Bone marrow smear; 250×250 — 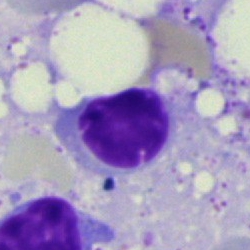
Q: Which cell type is shown here?
A: Erythroblast.